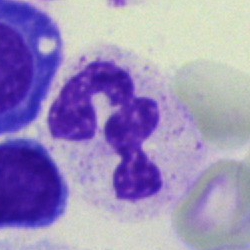 Specimen: bone marrow smear.
Morphological class: segmented neutrophil.
Lineage: myeloid.